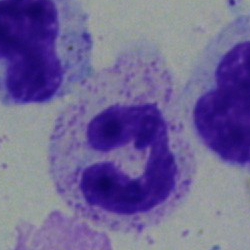Bone marrow aspirate smear, cell at the center — polymorphonuclear neutrophil.